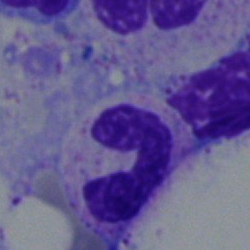 A segmented neutrophil on a bone marrow smear.